Bone marrow aspirate smear: 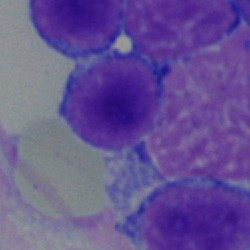Cell type = lymphocyte.